Bone marrow aspirate smear.
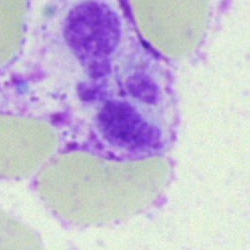 Q: What is shown here?
A: It is an artefact.